Cropped around one cell · bone marrow aspirate smear.
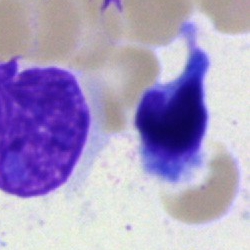
Morphology → lymphocyte.